Bone marrow smear:
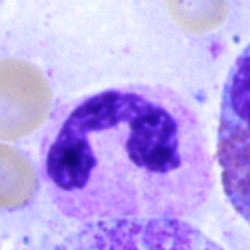 {"cell_type": "polymorphonuclear neutrophil"}